Cropped around one cell; bone marrow smear; 250×250 px:
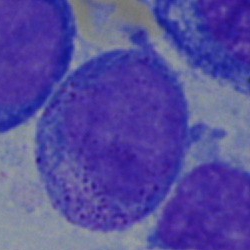Cell type = progranulocyte.